Brightfield, 40× oil-immersion objective; May-Grünwald-Giemsa/Pappenheim stain; bone marrow smear: 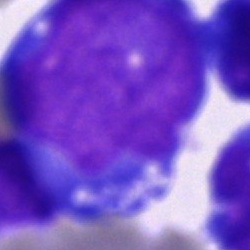

Cell type = blast.